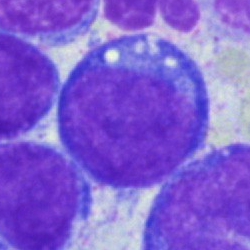
A blast cell on a bone marrow smear.